Bone marrow smear. Cropped around one cell. 250×250 px: 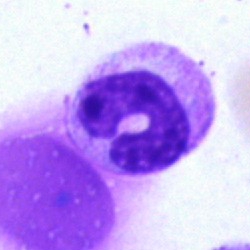A stab cell.